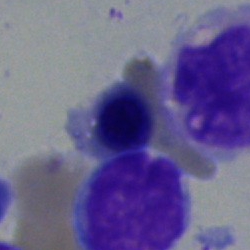

Specimen: bone marrow smear.
Cell: normoblast.
Lineage: erythroid.